250×250 px. Bone marrow aspirate smear:
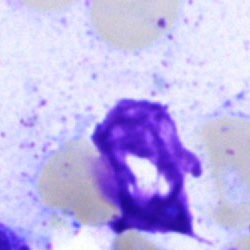
Specimen: bone marrow aspirate smear.
Morphological class: artefact.